Brightfield, 40× oil-immersion objective. Bone marrow smear. Cropped around one cell — 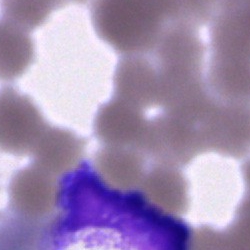Specimen: bone marrow aspirate smear.
Cell type: artefact.